Bone marrow smear
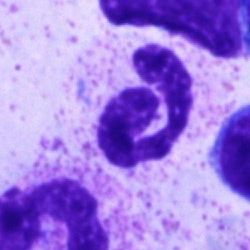

Q: What is the morphological classification of this cell?
A: A neutrophil (segmented).